Bone marrow aspirate smear:
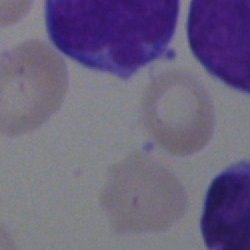
Q: What is shown here?
A: An artefact.